Cell of interest centered in the field; bone marrow aspirate smear.
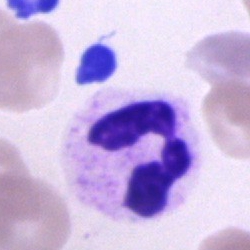

{"cell_type": "segmented neutrophil"}